Cropped around one cell; bone marrow smear.
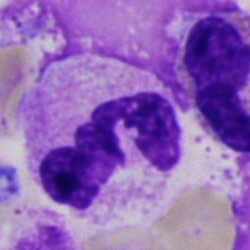
Q: What cell is this?
A: This is a polymorphonuclear neutrophil.